May-Grünwald-Giemsa/Pappenheim stain; bone marrow aspirate smear: 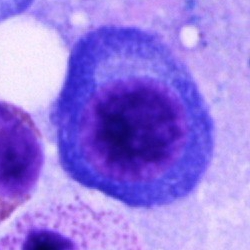Q: What cell is this?
A: This is a plasmacyte.